Bone marrow aspirate smear:
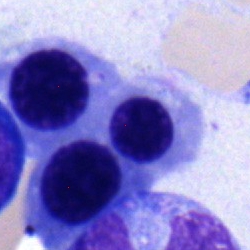
Showing a normoblast.